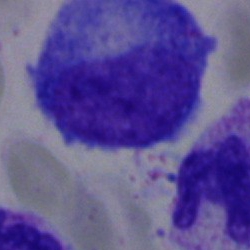

Morphology — promyelocyte.